Bone marrow smear.
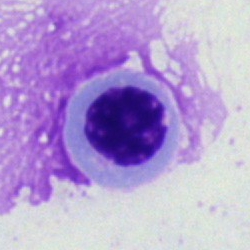 Classification: nucleated red blood cell.